MGG-stained · bone marrow aspirate smear.
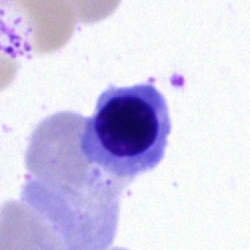
A nucleated red cell.